Bone marrow aspirate smear · May-Grünwald-Giemsa/Pappenheim stain — 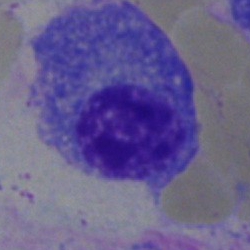Impression → plasmacyte.